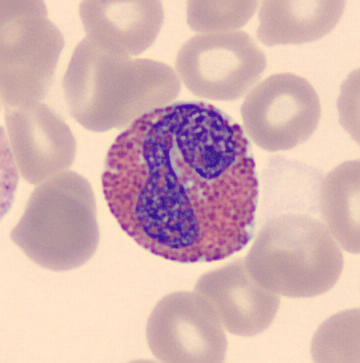Q: What cell is this?
A: An eosinophil.